MGG-stained; bone marrow smear
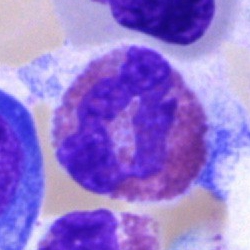 Showing an eosinophilic granulocyte.